40× oil immersion. Bone marrow aspirate smear: 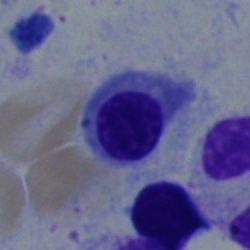Normoblast.